Single-cell crop · Pappenheim-stained · bone marrow smear.
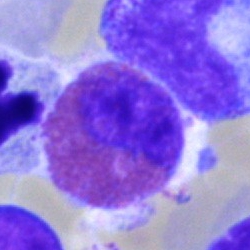

Cell at the center identified as an eosinophilic granulocyte.